Bone marrow aspirate smear:
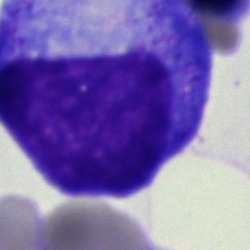 Specimen: bone marrow aspirate smear.
Cell: progranulocyte.